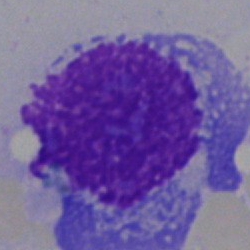 Artefact.